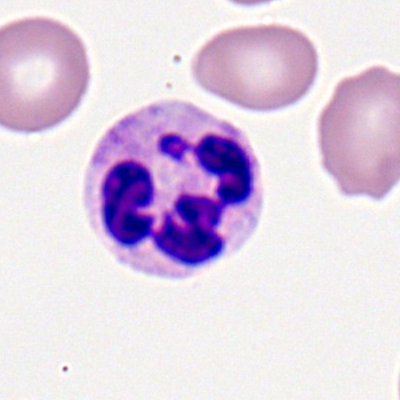Peripheral blood film, cell at the center — neutrophil (segmented).